Bone marrow aspirate smear:
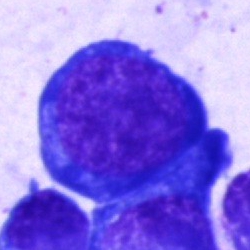
This is a normoblast.